Bone marrow smear.
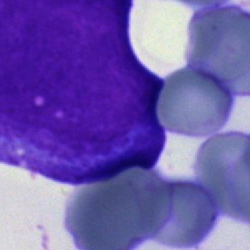Cell type — blast.